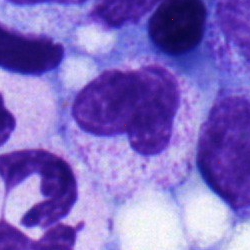
Specimen: bone marrow smear.
Morphological class: stab cell.
Lineage: myeloid.